Bone marrow aspirate smear:
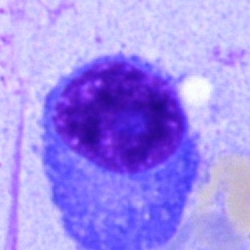 Q: Identify the cell.
A: It is a plasmacyte.